Bone marrow aspirate smear: 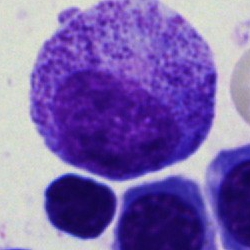
Cell = progranulocyte.